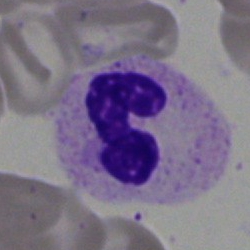Specimen: bone marrow smear.
Cell: polymorphonuclear neutrophil.
Lineage: myeloid.